Peripheral blood film; May-Grünwald-Giemsa-stained; CellaVision DM96 digital cell image: 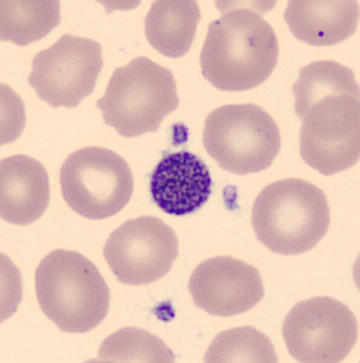

Morphology → platelet.